Bone marrow smear: 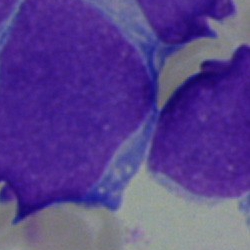
Q: Which cell type is shown here?
A: A blast cell.